Bone marrow smear: 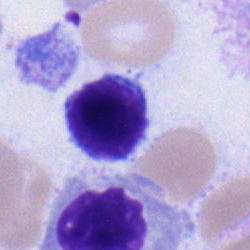

Q: What cell is this?
A: A lymphocyte.